Bone marrow aspirate smear: 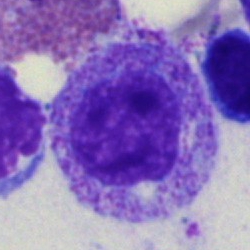
Cell type = myelocyte.